40× objective, oil immersion · bone marrow aspirate smear: 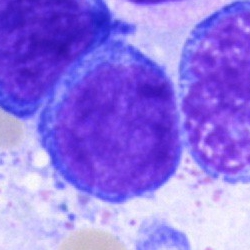

Morphology → proerythroblast.